Single-cell crop · Romanowsky-stained · peripheral blood smear
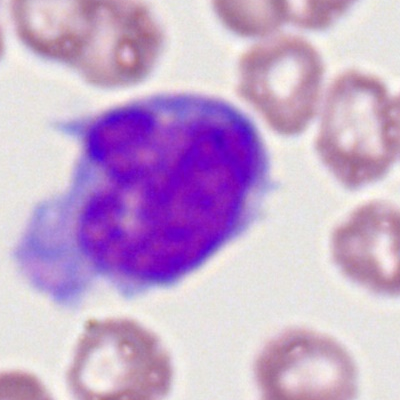Morphological class: monocyte.